250×250 · bone marrow aspirate smear:
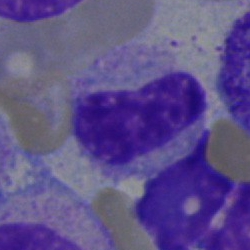
Specimen: bone marrow aspirate smear.
Morphological class: neutrophil (band).